Bone marrow smear: 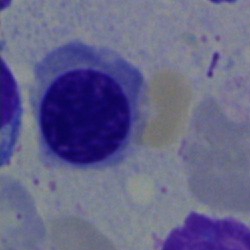
Nucleated red blood cell.